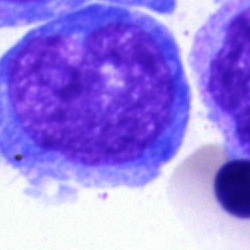

Morphology → blast cell.